Bone marrow aspirate smear · 250×250 — 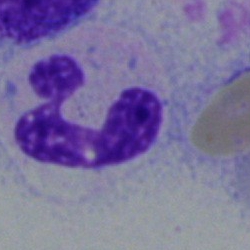

Cell type = polymorphonuclear neutrophil.